Bone marrow aspirate smear: 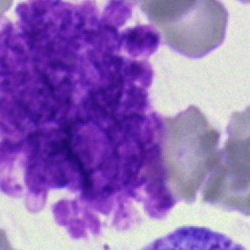
Cell type = artifact.